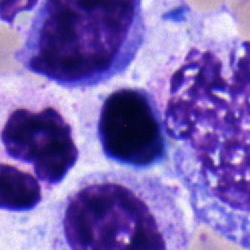

Cell type: lymphocyte.